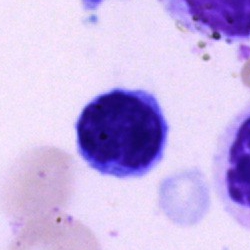

Q: Which cell type is shown here?
A: It is a lymphocyte.